Bone marrow smear
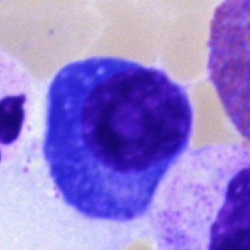 This is a plasma cell.